Bone marrow aspirate smear: 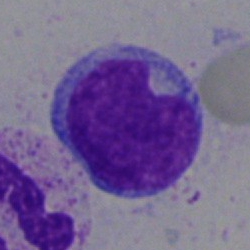

Specimen: bone marrow smear.
Cell type: blast.